Bone marrow smear
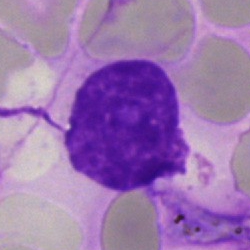 An artifact.